Bone marrow aspirate smear; cell of interest centered in the field
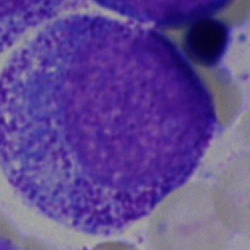
Classification = promyelocyte.